Bone marrow aspirate smear
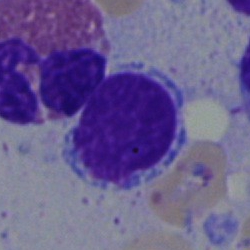Impression → lymphocyte.